Bone marrow aspirate smear
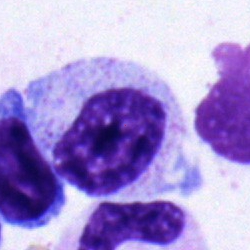The cell shown is a metamyelocyte.